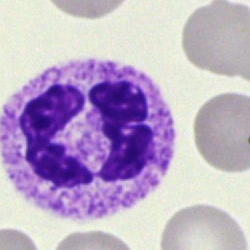Specimen: bone marrow smear.
Classification: polymorphonuclear neutrophil.